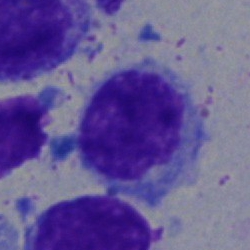 Lymphocyte.